Cell of interest centered in the field. Bone marrow aspirate smear
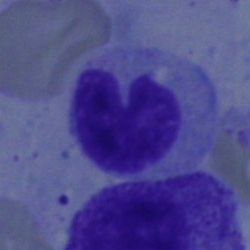
Morphological class = band-form neutrophil.